Cropped around one cell. Bone marrow aspirate smear: 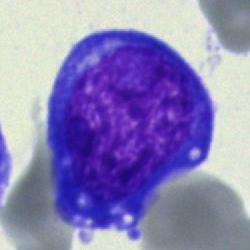
Specimen: bone marrow smear.
Cell type: blast.